Cropped around one cell; bone marrow smear: 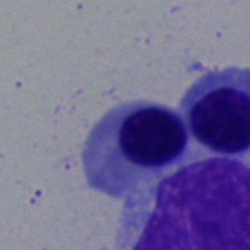

A nucleated red cell.